Bone marrow smear — 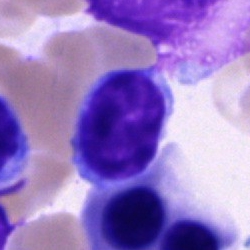
Specimen: bone marrow smear.
Morphological class: lymphocyte.
Lineage: lymphoid.